Bone marrow smear; 40× oil immersion — 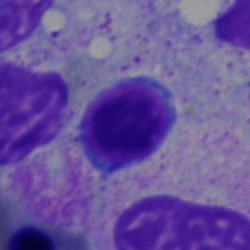Q: What is the morphological classification of this cell?
A: It is a lymphocyte.